250×250. Bone marrow smear:
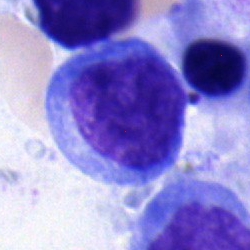 Cell at the center identified as a blast.